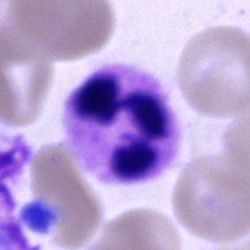

Q: Which cell type is shown here?
A: Neutrophil (segmented).